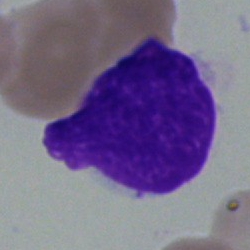

Specimen: bone marrow smear.
Cell type: artifact.